Bone marrow smear · 250 by 250 pixels · cropped around one cell
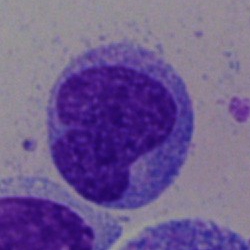

The cell type is monocyte.